Bone marrow aspirate smear: 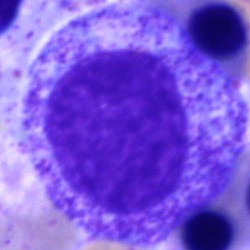 The cell shown is a promyelocyte.